Bone marrow aspirate smear
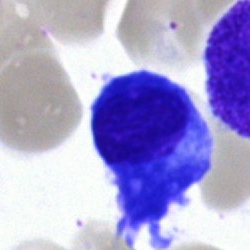Q: What type of cell is this?
A: Plasma cell.